Bone marrow smear · field centered on one cell · image size 250×250: 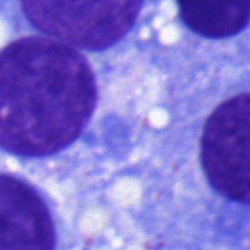Specimen: bone marrow aspirate smear.
Morphological class: plasmacyte.